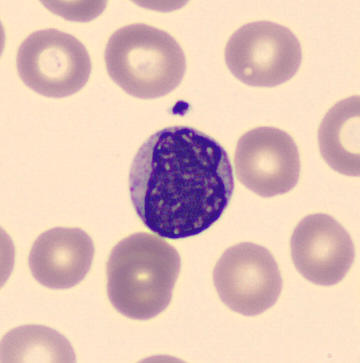 Classification — metamyelocyte.